Bone marrow aspirate smear
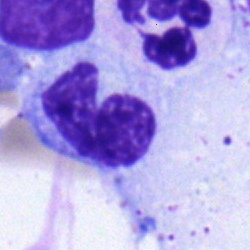

This is a band neutrophil.